Bone marrow aspirate smear; May-Grünwald-Giemsa/Pappenheim stain:
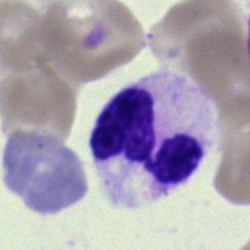

Segmented neutrophil.